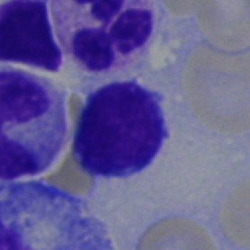

Cell at the center identified as a lymphocyte.